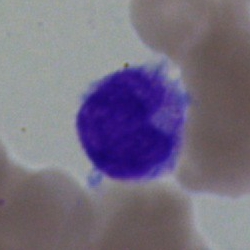
Specimen: bone marrow aspirate smear.
Morphological class: monocyte.